Bone marrow smear · 250 by 250 pixels — 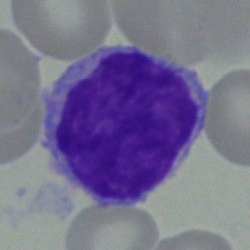 Q: What is shown here?
A: A lymphocyte.